Bone marrow smear.
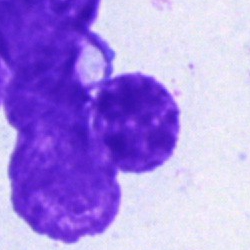
Classification — artifact.